Bone marrow smear: 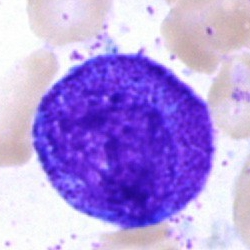
The classification is myelocyte.